Bone marrow aspirate smear.
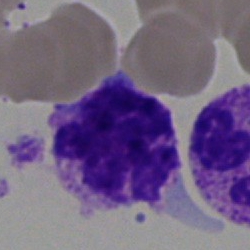 Q: What cell is this?
A: This is a basophilic granulocyte.